Bone marrow aspirate smear:
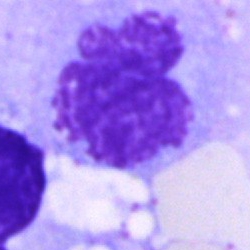

Morphological class — artefact.